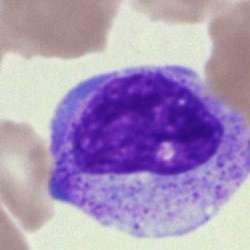

{"cell_type": "myelocyte", "lineage": "myeloid"}